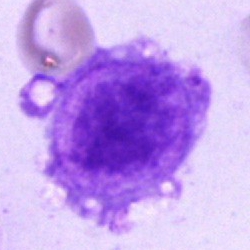{"cell_type": "artefact"}